400×400 px. Peripheral blood film:
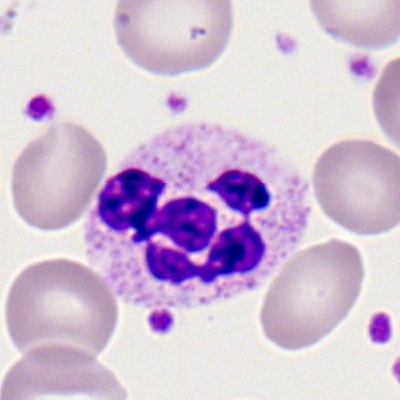This is a segmented neutrophil.